Peripheral blood smear. CellaVision DM96 digital cell image:
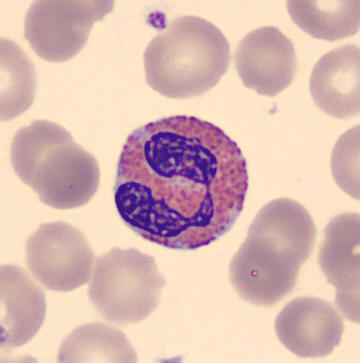

The classification is eosinophil.